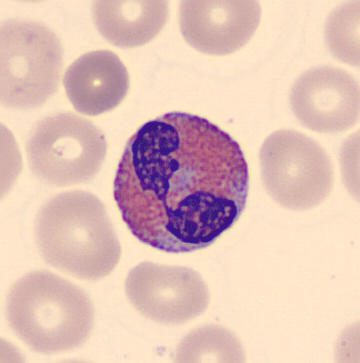

Q: What type of cell is this?
A: An eosinophil. Image: Peripheral blood film. MGG-stained. 360×363 px.